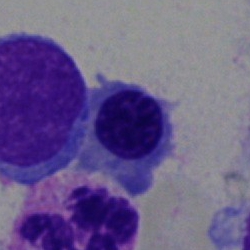
The cell type is normoblast.